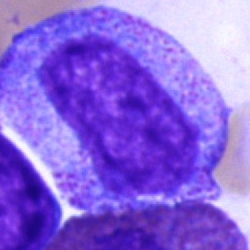

Q: What cell is this?
A: A promyelocyte.